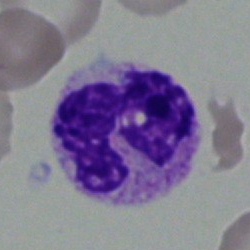The classification is polymorphonuclear neutrophil.